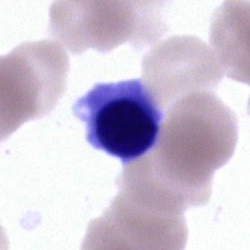
Q: What is shown here?
A: It is a nucleated red blood cell.